Cropped around one cell. Bone marrow smear — 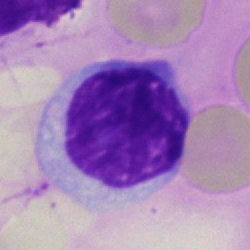

The cell is lymphocyte.